Bone marrow smear
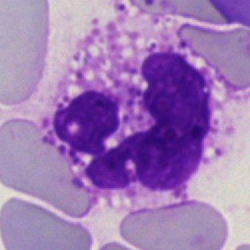Q: Which cell type is shown here?
A: A polymorphonuclear neutrophil.